Bone marrow aspirate smear: 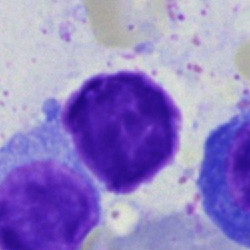 Cell at the center identified as an artefact.